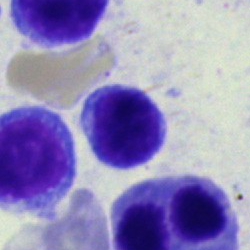

Cell at the center identified as a lymphocyte.